Bone marrow smear. May-Grünwald-Giemsa stain. Single-cell crop.
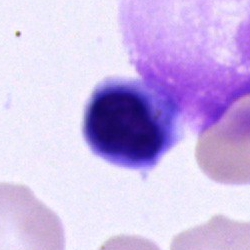
Classification: unidentifiable cell.